Bone marrow smear:
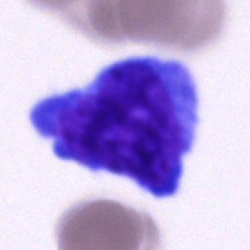Specimen: bone marrow smear.
Classification: blast.